Bone marrow aspirate smear · 250×250 px — 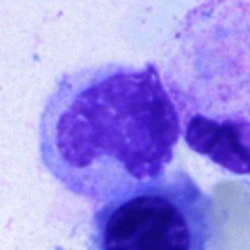{"cell_type": "band neutrophil", "lineage": "myeloid"}